250 by 250 pixels · bone marrow aspirate smear:
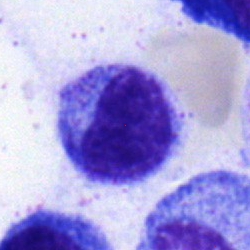 Q: Identify the cell.
A: This is a myelocyte.